Bone marrow smear:
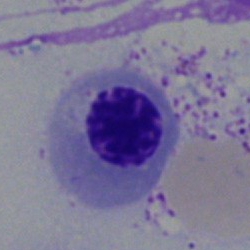
Cell type: erythroblast.